Bone marrow smear
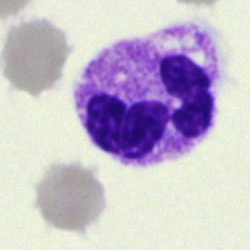 The classification is neutrophil (segmented).